Bone marrow aspirate smear. Pappenheim-stained.
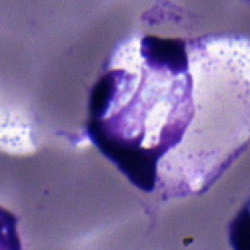

The cell shown is a segmented neutrophil.